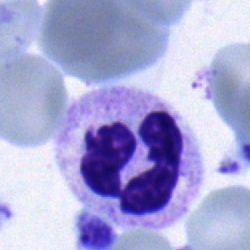Single-cell crop from a bone marrow smear: neutrophil (segmented).